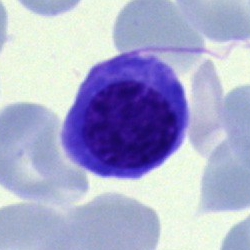 Classification = nucleated red cell.